Bone marrow smear:
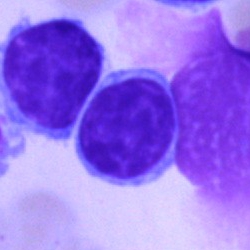

This is a lymphocyte.